Cropped around one cell · bone marrow aspirate smear.
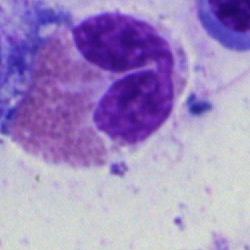This is an eosinophilic granulocyte.